Bone marrow smear:
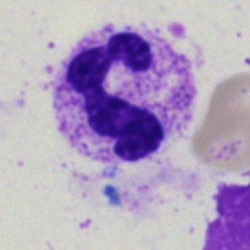The classification is neutrophil (segmented).